Bone marrow smear:
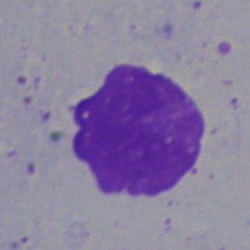

Impression — artefact.